Peripheral blood film
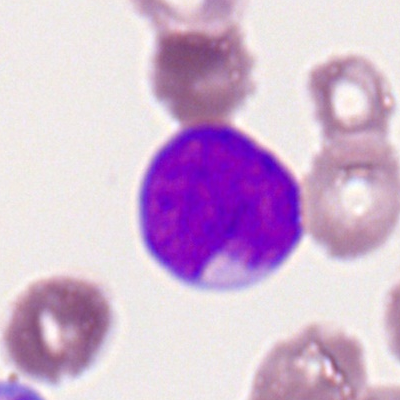Q: What is shown here?
A: This is a myeloid blast.